Bone marrow aspirate smear.
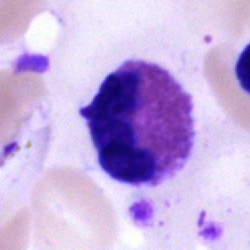

Q: What is the morphological classification of this cell?
A: This is an eosinophilic granulocyte.